Bone marrow smear; MGG-stained.
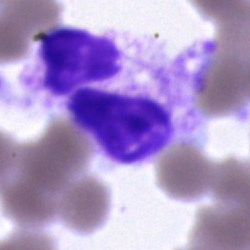{"cell_type": "polymorphonuclear neutrophil"}